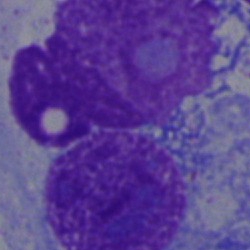Q: What is shown here?
A: It is an artifact.